Bone marrow aspirate smear:
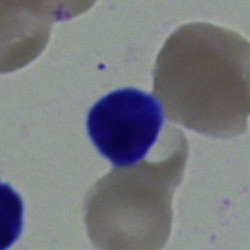
Q: Which cell type is shown here?
A: It is a lymphocyte.